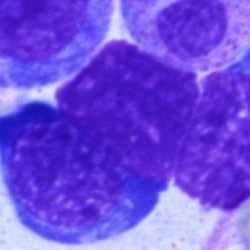
Q: What is shown here?
A: It is a nucleated red cell.